Bone marrow smear: 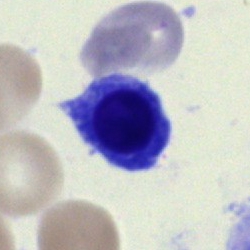 Morphology → nucleated red cell.